Bone marrow smear.
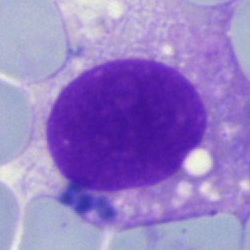
Cell type — artefact.